Bone marrow aspirate smear.
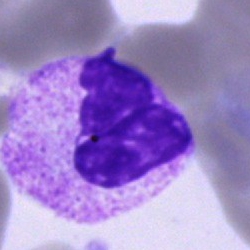This is a polymorphonuclear neutrophil.